Single-cell crop. Bone marrow smear. 40× objective, oil immersion: 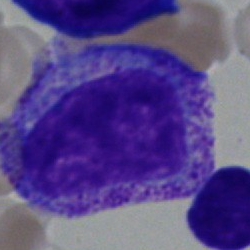Q: What cell is this?
A: A progranulocyte.